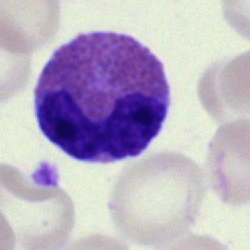 An eosinophil on a bone marrow smear.